Single-cell crop. 250×250. Bone marrow aspirate smear.
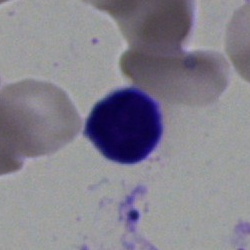

Specimen: bone marrow aspirate smear.
Cell type: lymphocyte.